Bone marrow aspirate smear
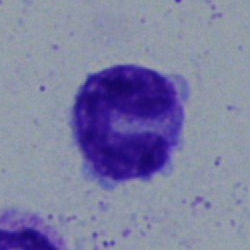 The cell is neutrophil (band).